Bone marrow smear · brightfield microscopy, 40× oil immersion.
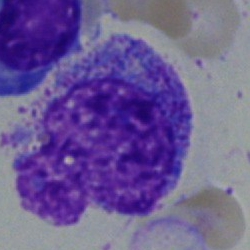

Specimen: bone marrow aspirate smear.
Classification: progranulocyte.
Lineage: myeloid.